Bone marrow aspirate smear · 40× objective, oil immersion · cell of interest centered in the field
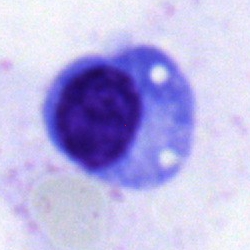Specimen: bone marrow aspirate smear.
Cell type: plasmacyte.
Lineage: lymphoid.